Field centered on one cell. Bone marrow aspirate smear
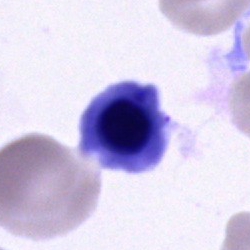
Normoblast.